Brightfield microscopy, 40× oil immersion · bone marrow smear: 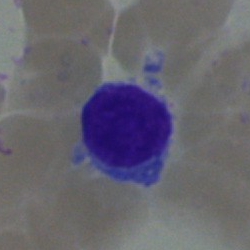
This is a lymphocyte.